Bone marrow smear — 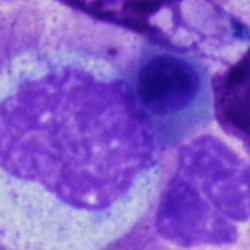 Cell: nucleated red blood cell.